Cell of interest centered in the field. Bone marrow smear
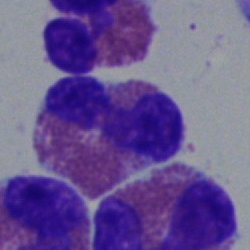 This is an eosinophilic granulocyte.